Bone marrow smear
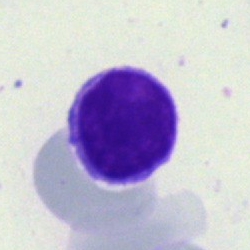 Q: What is shown here?
A: Lymphocyte.